Bone marrow smear: 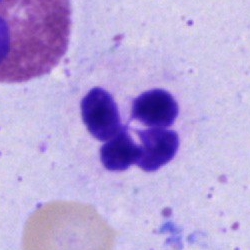

The cell type is polymorphonuclear neutrophil.